Peripheral blood film.
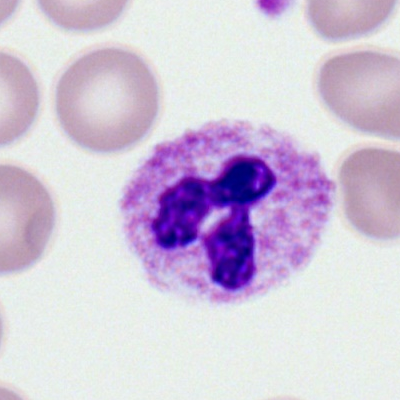
{"cell_type": "neutrophil (segmented)", "lineage": "myeloid"}